Bone marrow aspirate smear:
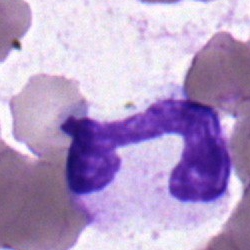 Polymorphonuclear neutrophil.